Bone marrow aspirate smear:
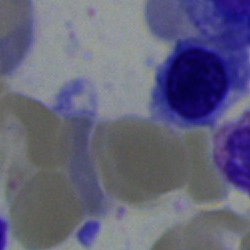The classification is nucleated red cell.